Bone marrow smear — 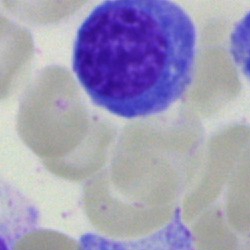 Morphology — nucleated red blood cell.